Bone marrow aspirate smear:
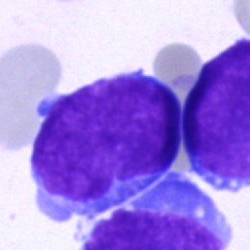 Q: What is shown here?
A: Blast.